Peripheral blood film; cell of interest centered in the field:
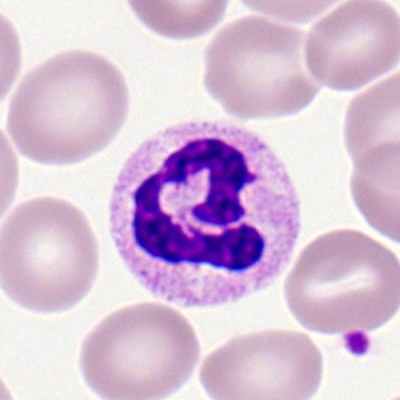
Cell at the center identified as a polymorphonuclear neutrophil.